Peripheral blood smear. CellaVision DM96. MGG-stained: 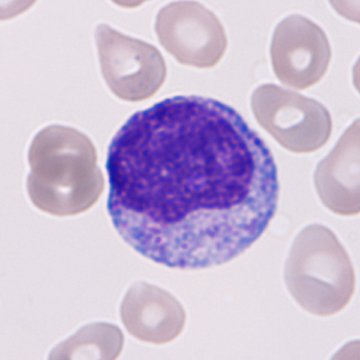

Morphology consistent with a granulocyte precursor.